Bone marrow smear.
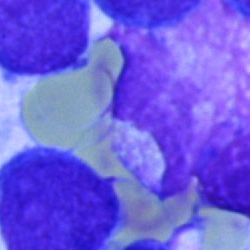Cell at the center identified as an artefact.